Bone marrow smear; single-cell crop; image size 250×250 — 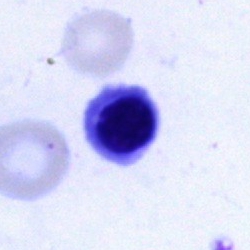

Morphology consistent with a nucleated red blood cell.